250 by 250 pixels; May-Grünwald-Giemsa/Pappenheim stain; bone marrow smear: 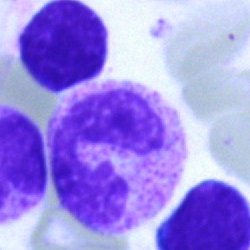

Cell type — polymorphonuclear neutrophil.